Bone marrow smear.
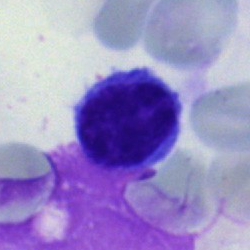
The cell shown is a lymphocyte.